250×250 px. Bone marrow aspirate smear. Brightfield, 40× oil-immersion objective.
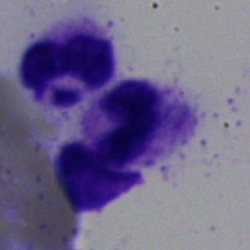 Impression — polymorphonuclear neutrophil.